Bone marrow smear
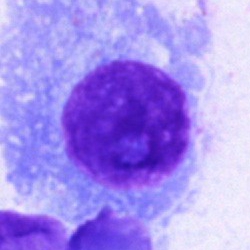 {"cell_type": "plasma cell"}